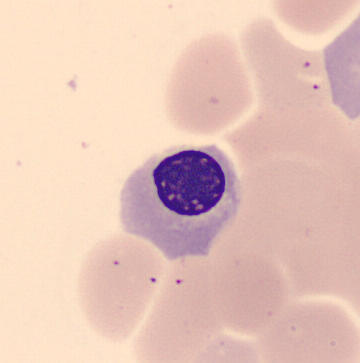
Image: Peripheral blood film.
Impression — normoblast.